Bone marrow smear; 250×250 — 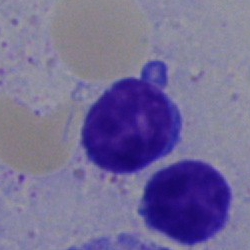
Cell at the center identified as a lymphocyte.